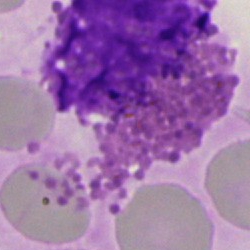Morphology consistent with an artifact.